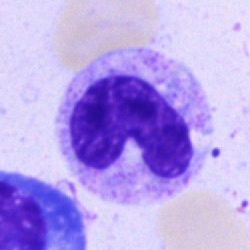
Q: What is shown here?
A: It is a stab cell.